250×250 px · bone marrow aspirate smear:
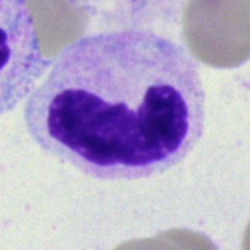Morphology consistent with a stab cell.